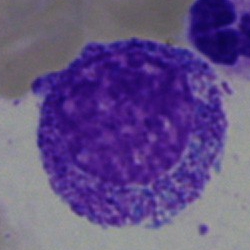
The cell shown is a promyelocyte.